Bone marrow aspirate smear · cell of interest centered in the field:
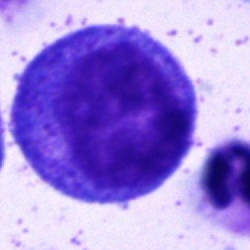 Specimen: bone marrow aspirate smear.
Cell type: promyelocyte.
Lineage: myeloid.